Pappenheim-stained · bone marrow aspirate smear · 40× oil immersion
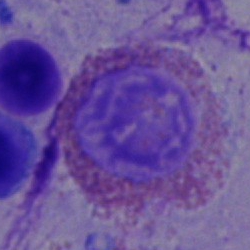Eosinophil.